250×250 px; bone marrow smear.
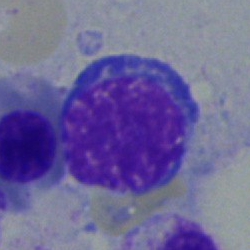
A nucleated red cell.